Bone marrow aspirate smear — 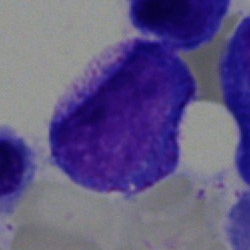
This is a progranulocyte.